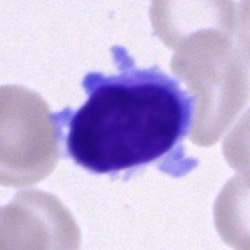
Morphological class — lymphocyte.